Bone marrow smear.
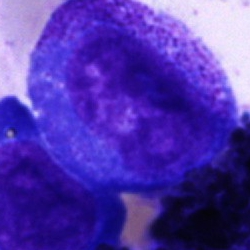{"cell_type": "promyelocyte", "lineage": "myeloid"}